Bone marrow aspirate smear; 250×250
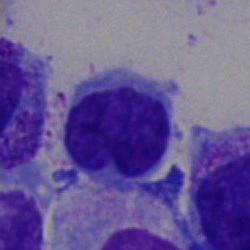

Morphology → blast cell.